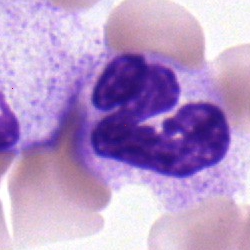

Specimen: bone marrow aspirate smear.
Cell type: polymorphonuclear neutrophil.